Bone marrow smear · image size 250×250 — 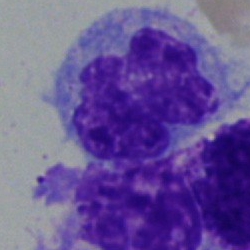
Q: What type of cell is this?
A: An erythroblast.